Peripheral blood smear; Romanowsky-stained: 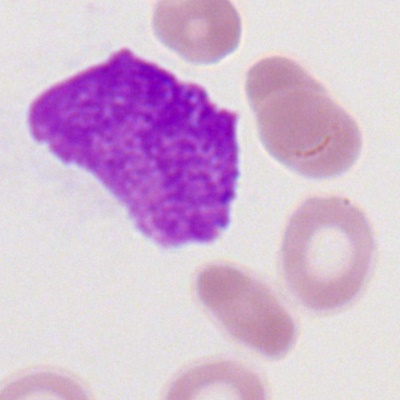 Q: What cell is this?
A: This is a basket cell.